Bone marrow aspirate smear; cropped around one cell — 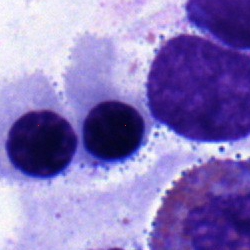Q: What cell is this?
A: This is a nucleated red cell.